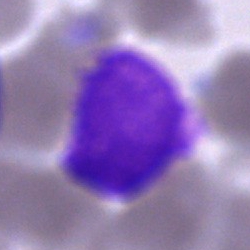Unidentifiable cell.